Bone marrow smear:
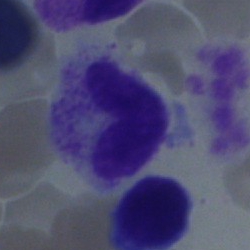 Q: What cell is this?
A: It is a metamyelocyte.